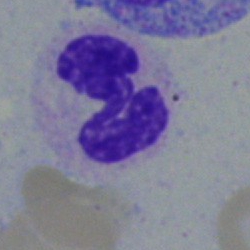

A segmented neutrophil.